250×250 px · bone marrow aspirate smear
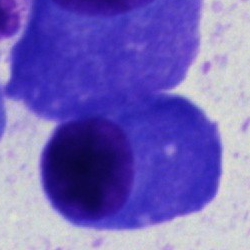
Cell = plasma cell.